Bone marrow aspirate smear
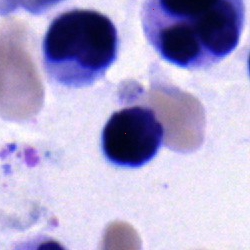
A lymphocyte.